250×250; bone marrow aspirate smear — 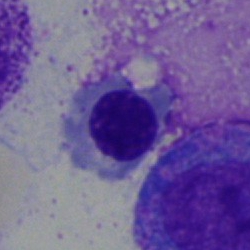

Q: Identify the cell.
A: A nucleated red cell.